M8 digital microscope (Precipoint), 100× oil immersion · field centered on one cell · peripheral blood film.
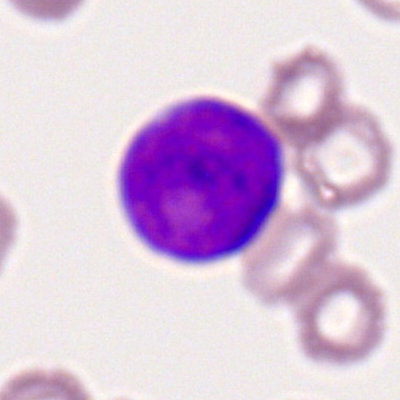

This is a myeloblast.